Bone marrow aspirate smear; May-Grünwald-Giemsa/Pappenheim stain — 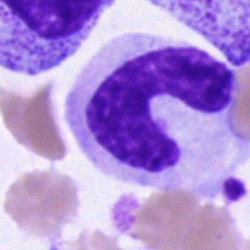The cell shown is a neutrophil (band).